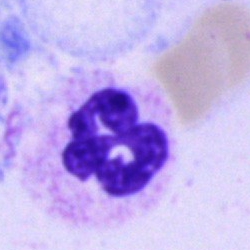

Q: What cell is this?
A: This is a polymorphonuclear neutrophil.